Single-cell crop. Bone marrow aspirate smear — 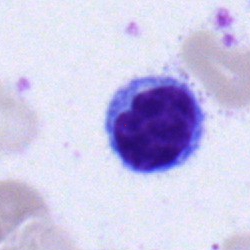

A lymphocyte.